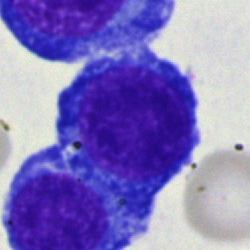 Bone marrow aspirate smear, cell at the center — nucleated red blood cell.